Bone marrow aspirate smear
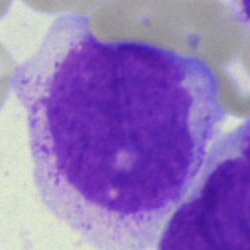 Specimen: bone marrow smear.
Classification: blast cell.